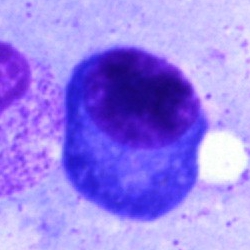
Impression — plasmacyte.